Bone marrow aspirate smear — 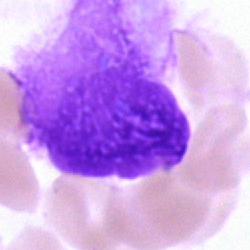
This is an artefact.